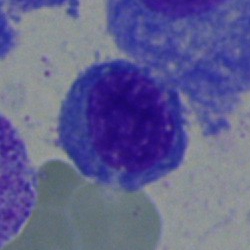 The cell shown is a normoblast.